Bone marrow smear.
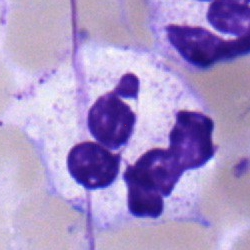

Q: What type of cell is this?
A: It is a segmented neutrophil.